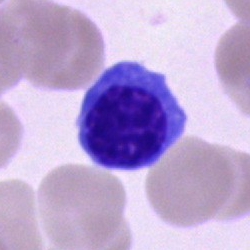 Cell type — normoblast.